Bone marrow smear:
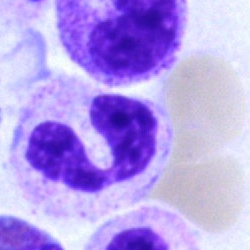 The morphological class is polymorphonuclear neutrophil.